Peripheral blood smear; Romanowsky-stained.
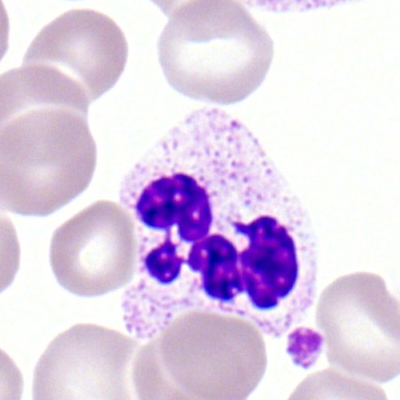
Q: Which cell type is shown here?
A: A segmented neutrophil.